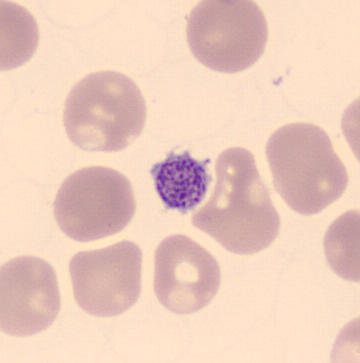Peripheral blood smear.
Morphological class — platelet (thrombocyte).